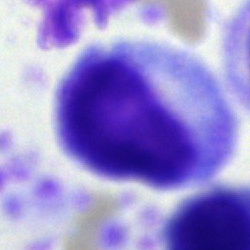
Q: What is shown here?
A: An unidentifiable cell.